Peripheral blood smear. Romanowsky stain. 400 by 400 pixels.
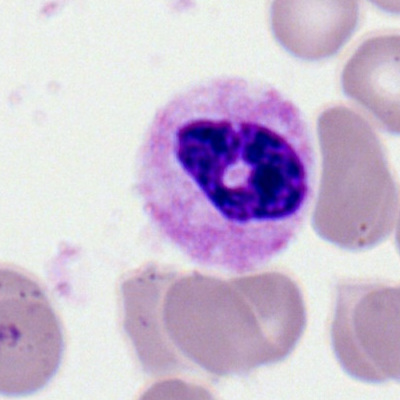Cell — neutrophil (segmented).